Bone marrow aspirate smear; field centered on one cell.
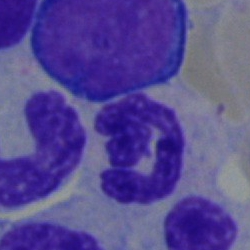Specimen: bone marrow smear.
Classification: neutrophil (segmented).
Lineage: myeloid.